Image size 250×250; bone marrow smear.
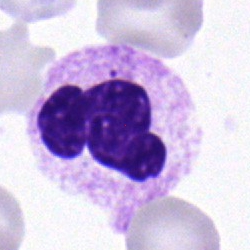

Morphological class: neutrophil (segmented).